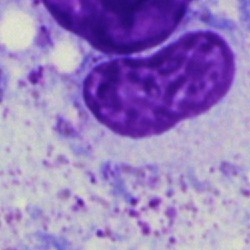Cell: artefact.